Bone marrow smear — 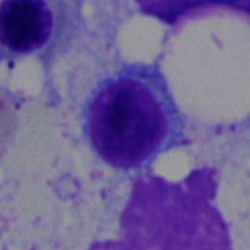
An erythroblast.